Single-cell crop; bone marrow smear; 250 by 250 pixels: 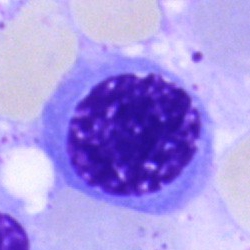

{"cell_type": "nucleated red blood cell", "lineage": "erythroid"}